Bone marrow smear · MGG-stained: 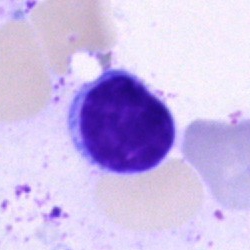A lymphocyte.